Bone marrow aspirate smear · 250×250 — 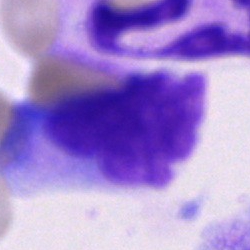 Unidentifiable cell.